Peripheral blood film — 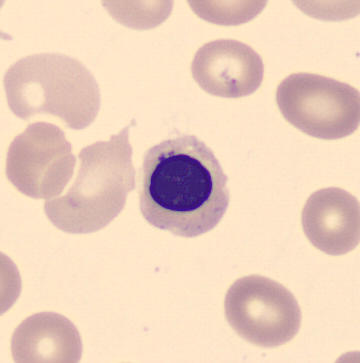

Showing a nucleated red blood cell.